Peripheral blood film:
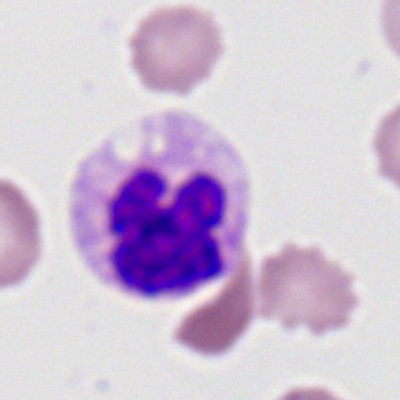

Cell at the center identified as a polymorphonuclear neutrophil.